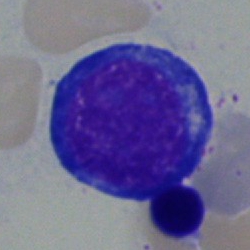

Specimen: bone marrow smear.
Classification: pronormoblast.